Bone marrow smear · 40× objective, oil immersion · cell of interest centered in the field:
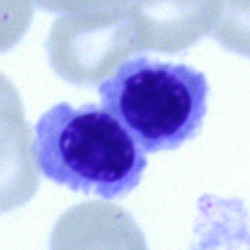
Cell at the center identified as an erythroblast.